Bone marrow aspirate smear · 250×250 px: 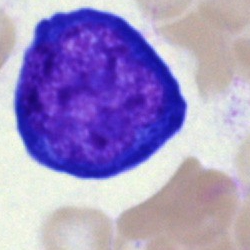

Proerythroblast.